Peripheral blood smear — 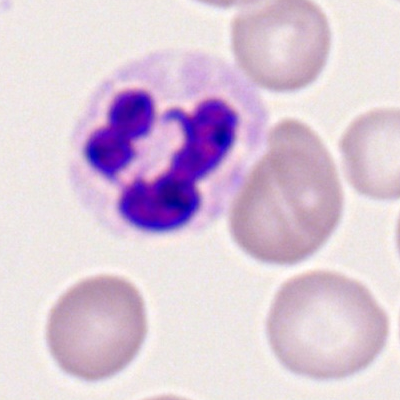Classification = neutrophil (segmented).